Field centered on one cell · bone marrow smear:
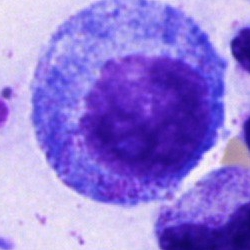

Cell type = progranulocyte.